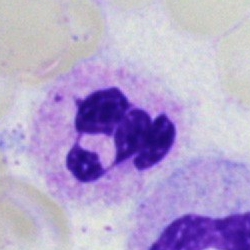Cell at the center identified as a segmented neutrophil.